Bone marrow aspirate smear. 250×250 px. Field centered on one cell
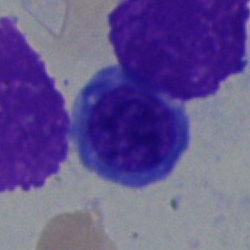

Q: What cell is this?
A: A normoblast.